250 by 250 pixels · bone marrow aspirate smear · brightfield, 40× oil-immersion objective
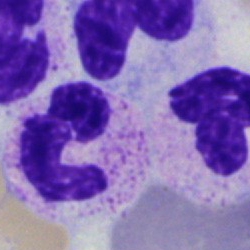
Impression — neutrophil (segmented).